Peripheral blood smear.
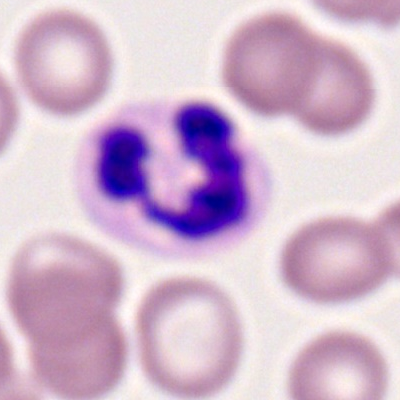 The cell shown is a polymorphonuclear neutrophil.